Peripheral blood film — 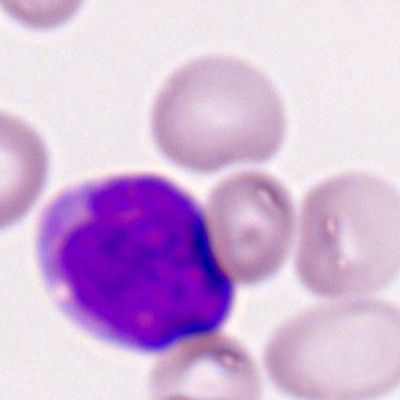 Myeloid blast.